Bone marrow smear
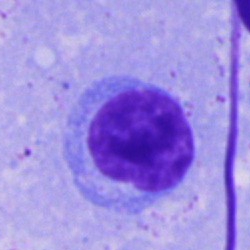

Showing a lymphocyte.